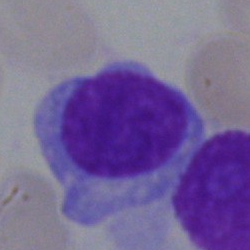

Specimen: bone marrow smear.
Cell type: plasmacyte.